Bone marrow smear; brightfield, 40× oil-immersion objective
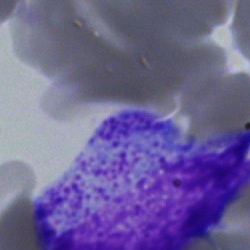Impression — promyelocyte.